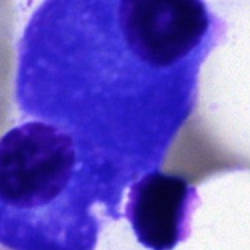Impression → plasmacyte.